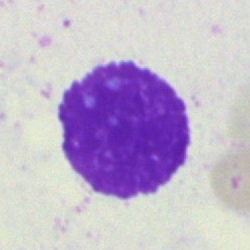
Morphology → artefact.